Bone marrow aspirate smear.
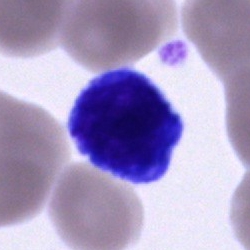Unidentifiable cell.